Bone marrow aspirate smear: 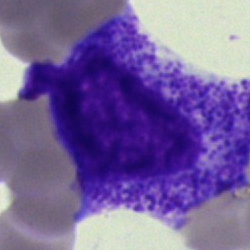Q: What is shown here?
A: It is a progranulocyte.